40× objective, oil immersion; bone marrow smear.
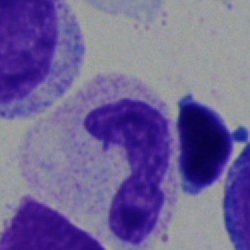The cell shown is a polymorphonuclear neutrophil.